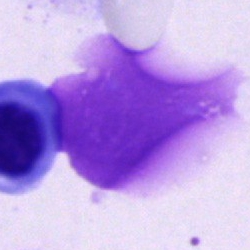Cell: artefact.